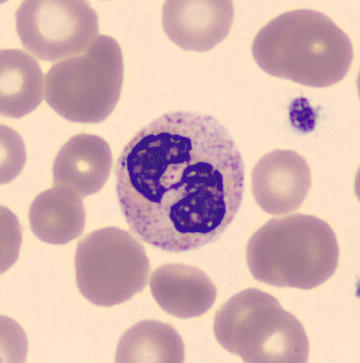 Peripheral blood smear.
Morphology consistent with a neutrophil (segmented).